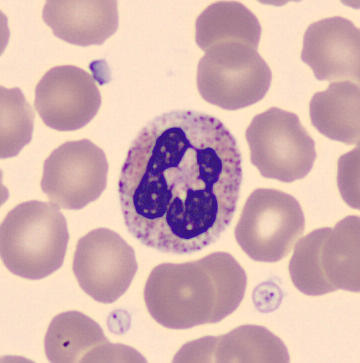

Q: Which cell type is shown here?
A: A segmented neutrophil. Image: Peripheral blood film · MGG stain.